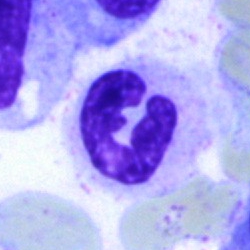
Q: What is the morphological classification of this cell?
A: This is a segmented neutrophil.